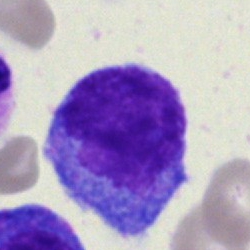 Morphology consistent with a monocyte.